Bone marrow smear:
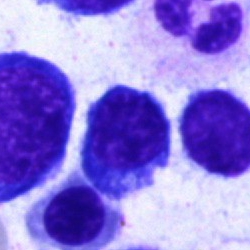 Impression — lymphocyte.